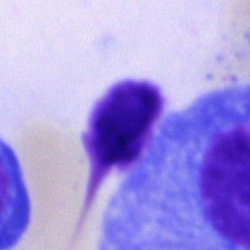 Morphology consistent with a plasma cell.